May-Grünwald-Giemsa/Pappenheim stain; brightfield microscopy, 40× oil immersion; bone marrow smear — 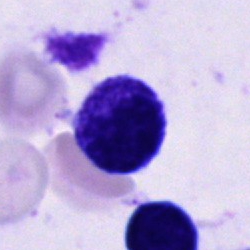
Specimen: bone marrow smear.
Cell type: unidentifiable cell.